Peripheral blood film. 360×363 px
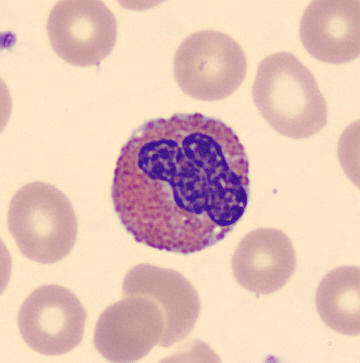Q: Identify the cell.
A: It is an eosinophilic granulocyte.